Peripheral blood smear:
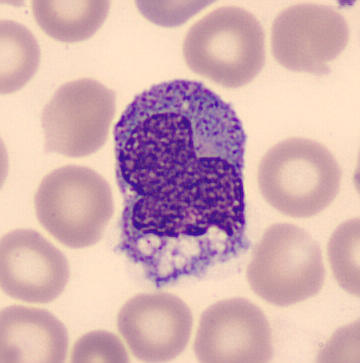 Identified as a monocyte.